Bone marrow aspirate smear; 250×250:
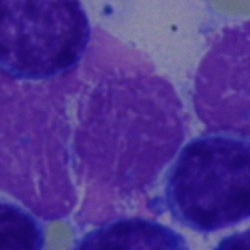Cell — artifact.